Image size 250×250 · bone marrow aspirate smear · May-Grünwald-Giemsa stain — 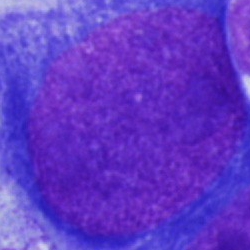
A pronormoblast.